Brightfield, 40× oil-immersion objective · bone marrow aspirate smear · cropped around one cell: 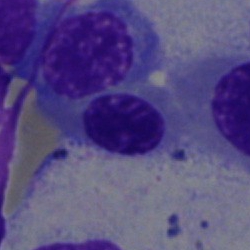 Morphology consistent with an erythroblast.